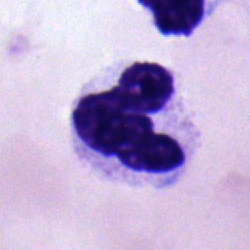
Morphological class = segmented neutrophil.